Bone marrow aspirate smear.
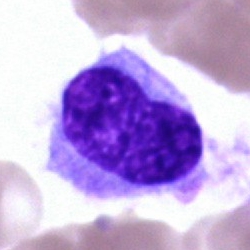
Impression → hairy cell.